Brightfield, 40× oil-immersion objective. Single-cell crop. Bone marrow aspirate smear: 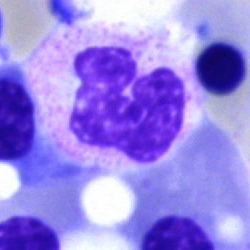

The cell shown is a neutrophil (segmented).